Bone marrow aspirate smear · 250×250 px · field centered on one cell.
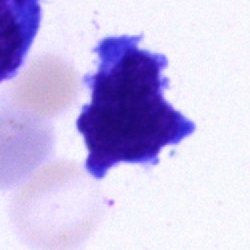 Q: What type of cell is this?
A: Lymphocyte.